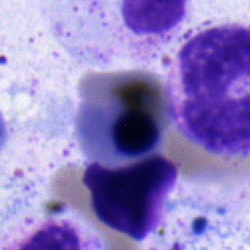Specimen: bone marrow aspirate smear.
Cell type: nucleated red blood cell.